Bone marrow smear: 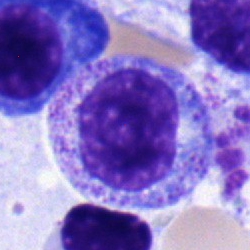

Q: Identify the cell.
A: Myelocyte.